Peripheral blood smear — 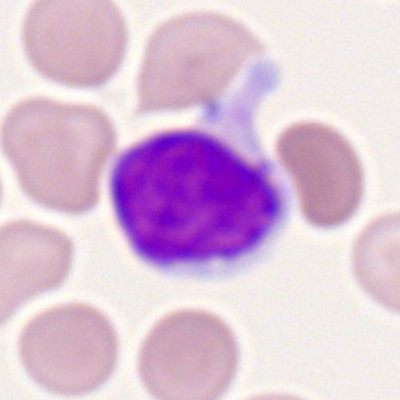
{"cell_type": "lymphocyte", "lineage": "lymphoid"}